Bone marrow aspirate smear:
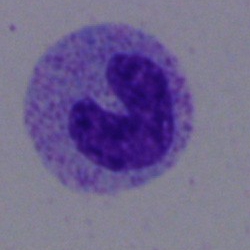

Morphology — band neutrophil.